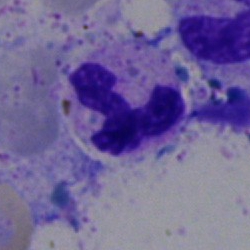

This is a segmented neutrophil.